Cell of interest centered in the field · bone marrow aspirate smear — 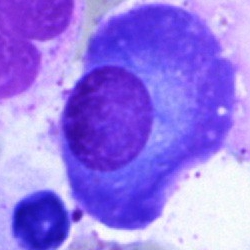Specimen: bone marrow smear.
Cell: plasma cell.
Lineage: lymphoid.